Peripheral blood film — 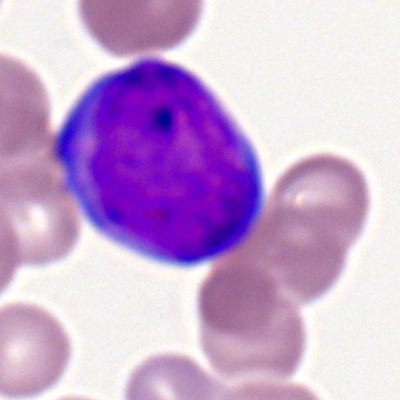Impression → myeloid blast.